Bone marrow smear.
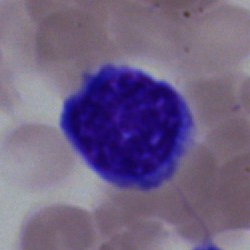Cell at the center identified as a lymphocyte.